Pappenheim-stained · bone marrow aspirate smear · 250×250
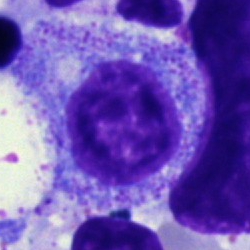 Morphology consistent with a myelocyte.